Bone marrow aspirate smear — 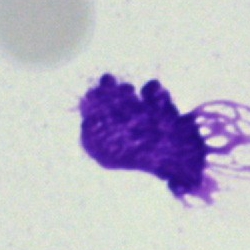 Morphological class: artifact.